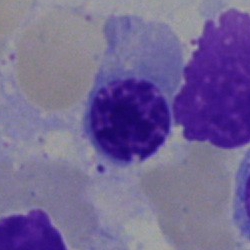

Q: Which cell type is shown here?
A: This is a nucleated red cell.